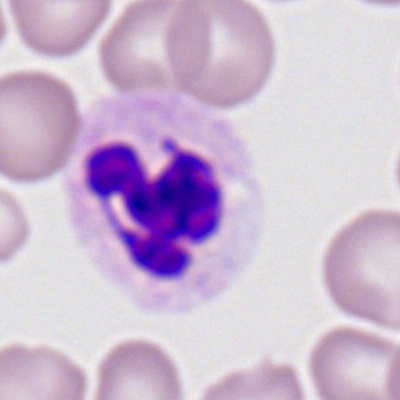
Cell type — polymorphonuclear neutrophil.